Bone marrow smear — 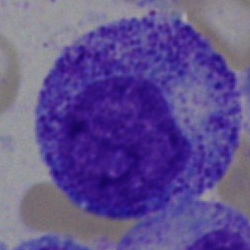

Specimen: bone marrow aspirate smear.
Cell type: promyelocyte.